Bone marrow smear:
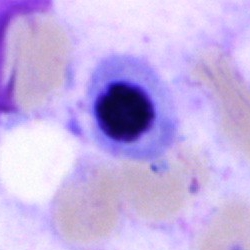

Q: What is shown here?
A: An erythroblast.